CellaVision DM96 digital cell image. Peripheral blood smear — 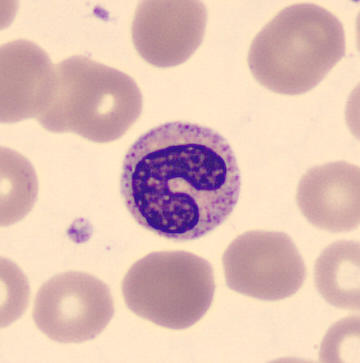 {"cell_type": "band neutrophil"}